Bone marrow smear · 250×250 px · brightfield microscopy, 40× oil immersion.
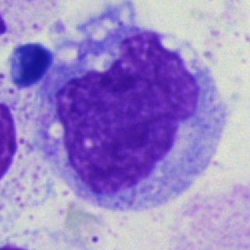

Specimen: bone marrow aspirate smear.
Morphological class: monocyte.
Lineage: myeloid.